Peripheral blood smear · brightfield, 100× oil-immersion objective
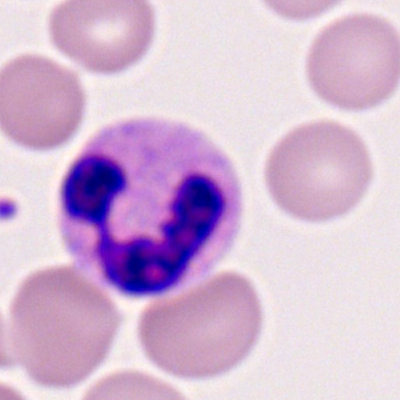
Specimen: peripheral blood smear.
Morphological class: segmented neutrophil.
Lineage: myeloid.